Bone marrow smear · Pappenheim-stained — 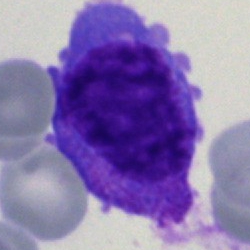Showing a monocyte.